Bone marrow aspirate smear — 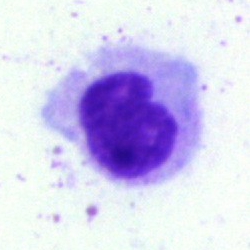

Impression → monocyte.